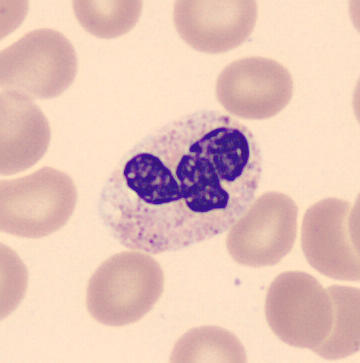Cell type: polymorphonuclear neutrophil.
Image: Cell of interest centered in the field; peripheral blood smear; imaged on a CellaVision DM96 analyser.